Bone marrow aspirate smear · May-Grünwald-Giemsa stain.
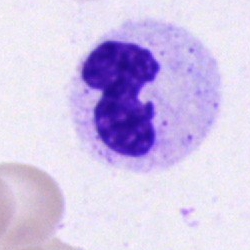{"cell_type": "polymorphonuclear neutrophil"}